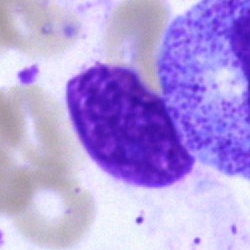
The cell shown is an artefact.